Bone marrow smear.
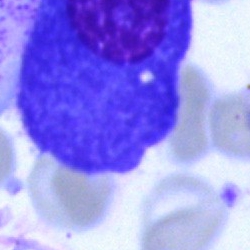Specimen: bone marrow smear.
Cell: plasmacyte.
Lineage: lymphoid.